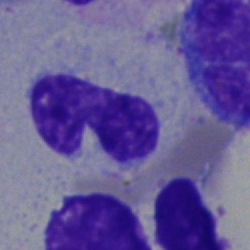 Q: Which cell type is shown here?
A: Band neutrophil.